Bone marrow smear · field centered on one cell: 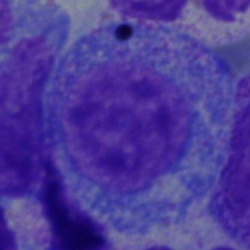
Morphology consistent with a promyelocyte.